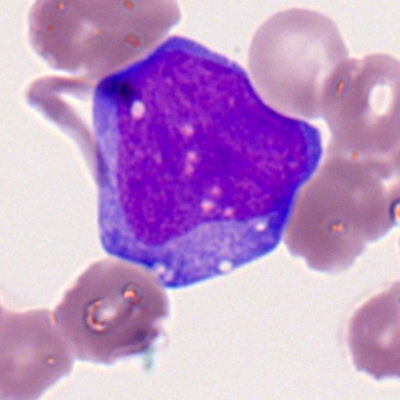Morphological class — myeloblast.